Bone marrow smear.
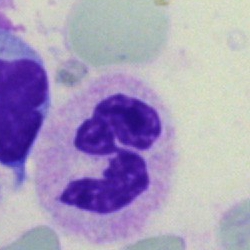
Q: What is the morphological classification of this cell?
A: It is a neutrophil (segmented).